Bone marrow smear — 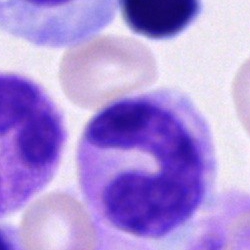Showing a neutrophil (band).